Brightfield microscopy, 40× oil immersion · bone marrow aspirate smear — 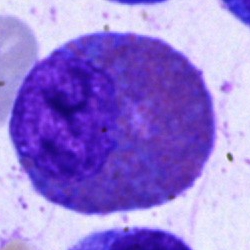

{"cell_type": "eosinophil", "lineage": "myeloid"}